Bone marrow aspirate smear: 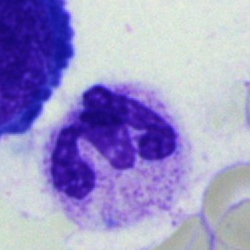 Q: What type of cell is this?
A: Neutrophil (segmented).